May-Grünwald-Giemsa/Pappenheim stain; 40× objective, oil immersion; bone marrow aspirate smear:
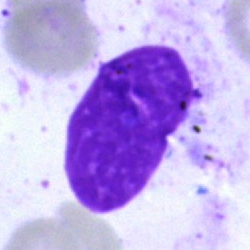 Impression → artifact.